Single-cell crop; bone marrow aspirate smear; brightfield, 40× oil-immersion objective.
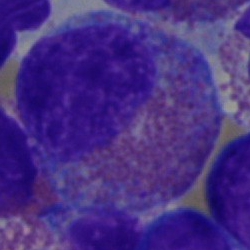

Specimen: bone marrow aspirate smear.
Cell type: eosinophil.